Brightfield, 40× oil-immersion objective. MGG-stained. Bone marrow aspirate smear — 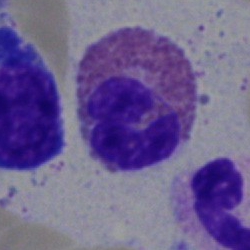

The morphological class is eosinophil.